250×250 · bone marrow aspirate smear.
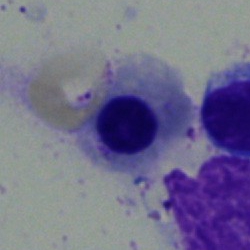 Q: Identify the cell.
A: This is a normoblast.